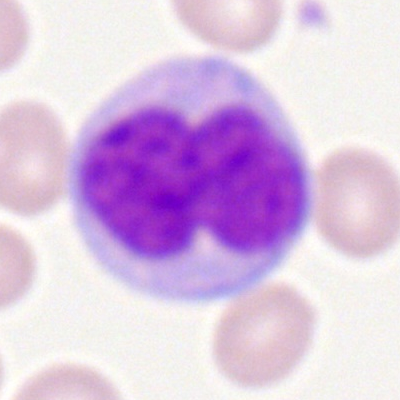 Morphological class — monocyte.